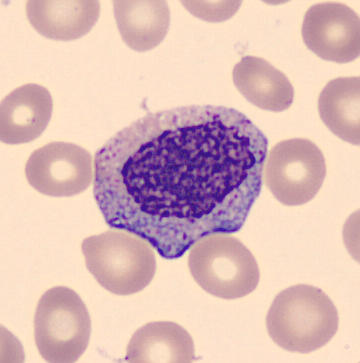
Myelocyte.

Preparation: Automated cell imaging (CellaVision DM96). Peripheral blood smear. 360 by 363 pixels.